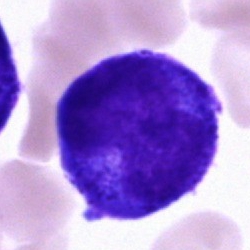
{"cell_type": "blast"}